Cropped around one cell; bone marrow smear; Pappenheim-stained:
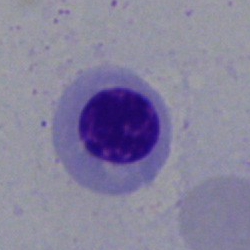 A nucleated red cell.